Bone marrow smear:
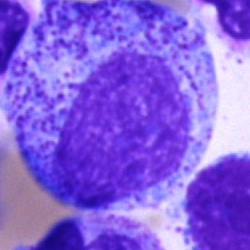

Cell: promyelocyte.